Bone marrow aspirate smear:
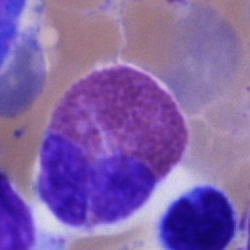 Morphological class = eosinophilic granulocyte.